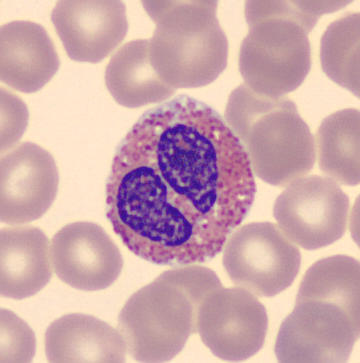

Image: Peripheral blood smear; May-Grünwald-Giemsa-stained; CellaVision DM96 digital cell image.

Morphology → eosinophil.